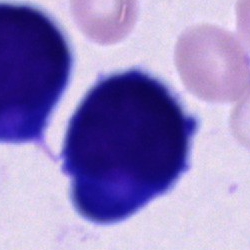 An unidentifiable cell on a bone marrow smear.